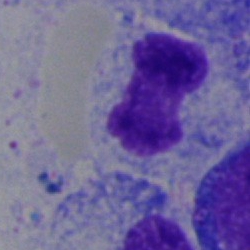 This is a band neutrophil.